Bone marrow aspirate smear
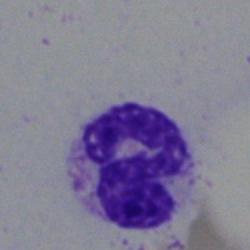 {"cell_type": "neutrophil (segmented)", "lineage": "myeloid"}